Bone marrow aspirate smear. Single-cell crop.
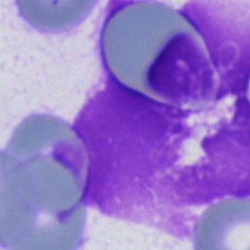
Morphology — artifact.